Bone marrow smear; May-Grünwald-Giemsa stain.
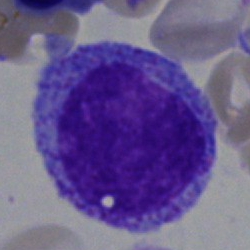 The classification is progranulocyte.